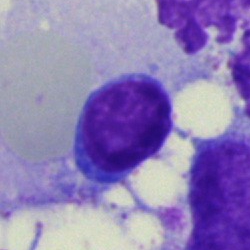 Single-cell crop from a bone marrow smear: lymphocyte.